Bone marrow aspirate smear:
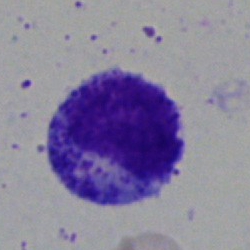
Cell at the center identified as a promyelocyte.